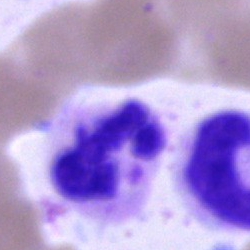Specimen: bone marrow aspirate smear.
Classification: polymorphonuclear neutrophil.